Bone marrow aspirate smear; 40× objective, oil immersion: 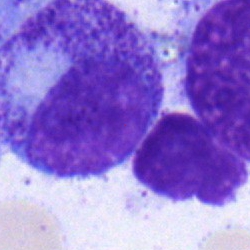

Q: What is the morphological classification of this cell?
A: Myelocyte.